40× objective, oil immersion; bone marrow aspirate smear; field centered on one cell
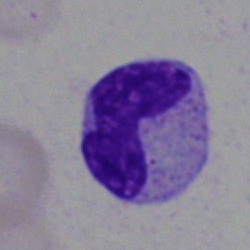 Morphological class = segmented neutrophil.